Bone marrow aspirate smear · field centered on one cell — 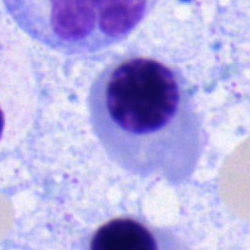 The morphological class is normoblast.